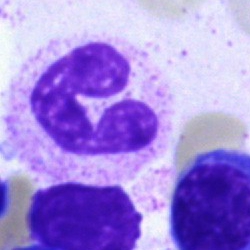

Morphology → polymorphonuclear neutrophil.